MGG-stained · bone marrow smear · image size 250×250.
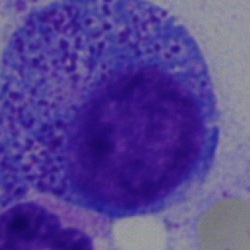Progranulocyte.